Bone marrow smear
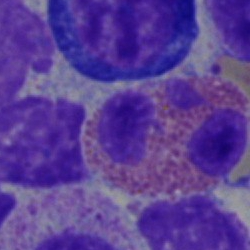 Specimen: bone marrow aspirate smear.
Morphological class: eosinophil.
Lineage: myeloid.